250 by 250 pixels. Bone marrow smear: 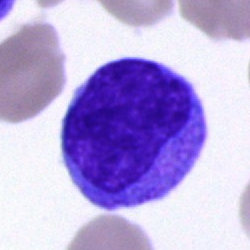
Q: What is shown here?
A: This is a blast.